Bone marrow smear · Pappenheim-stained.
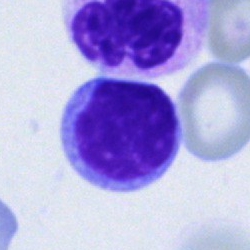Impression — lymphocyte.